250×250 px. Bone marrow smear.
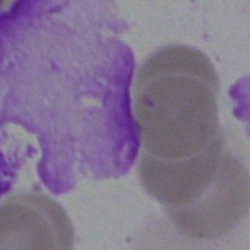Showing an artefact.